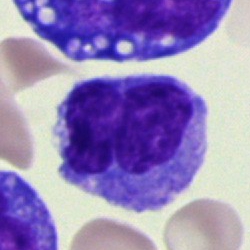Impression — monocyte.